Bone marrow aspirate smear. 40× objective, oil immersion
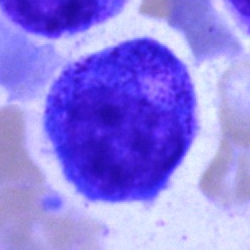
Q: What is shown here?
A: Progranulocyte.